Bone marrow aspirate smear; 40× oil immersion
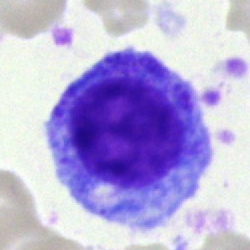

Q: What cell is this?
A: Promyelocyte.